Bone marrow aspirate smear:
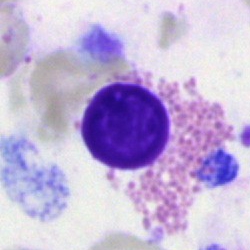
Cell type — eosinophil.